Bone marrow smear — 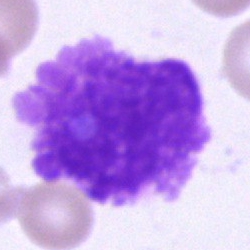Classification — artifact.